250 by 250 pixels; bone marrow smear:
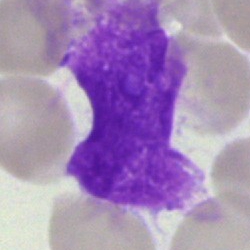Morphological class — artefact.